Cell of interest centered in the field. Bone marrow smear:
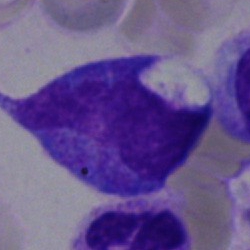Morphology → promyelocyte.